Cropped around one cell · bone marrow aspirate smear · image size 250×250 — 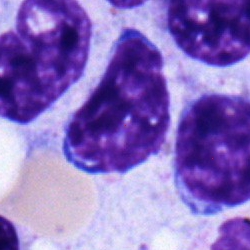Morphology consistent with a lymphocyte.